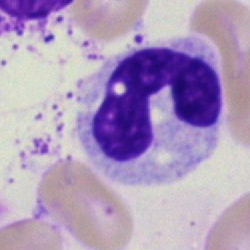
Single-cell crop from a bone marrow smear: band-form neutrophil.